Bone marrow smear; May-Grünwald-Giemsa stain; image size 250×250 — 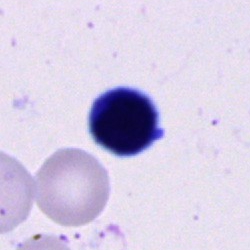
Specimen: bone marrow smear.
Cell type: unidentifiable cell.